Bone marrow smear.
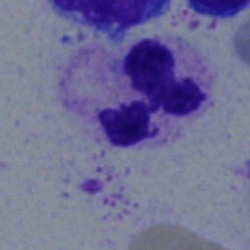 Polymorphonuclear neutrophil.